250 by 250 pixels. Bone marrow smear. Brightfield, 40× oil-immersion objective.
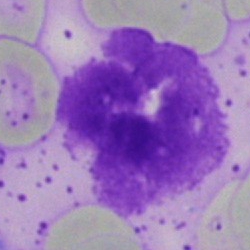

Specimen: bone marrow aspirate smear.
Morphological class: artefact.